Bone marrow aspirate smear
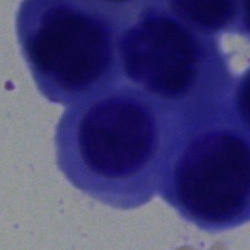Morphological class = erythroblast.